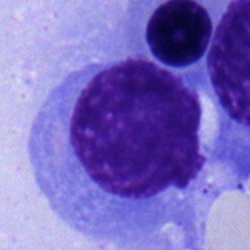

Cell type = nucleated red blood cell.